Bone marrow aspirate smear · 40× oil immersion.
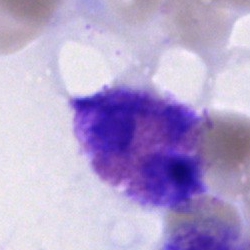
Q: What cell is this?
A: This is an eosinophil.